Bone marrow aspirate smear — 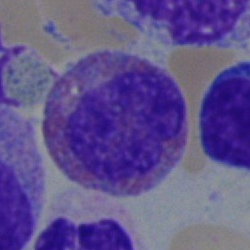
This is an eosinophilic granulocyte.